Bone marrow aspirate smear · MGG-stained · 40× oil immersion:
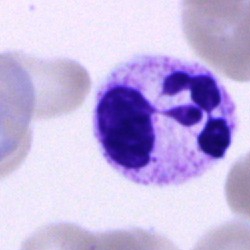Q: Identify the cell.
A: Segmented neutrophil.